May-Grünwald-Giemsa stain · 40× oil immersion · bone marrow smear.
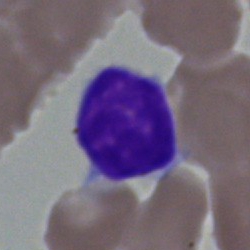

Cell — lymphocyte.